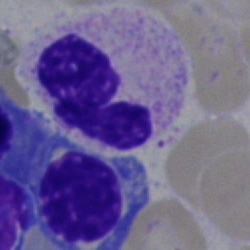
{"cell_type": "segmented neutrophil", "lineage": "myeloid"}